Bone marrow smear.
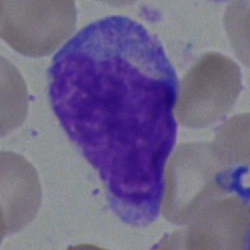 {"cell_type": "blast cell"}